Bone marrow aspirate smear:
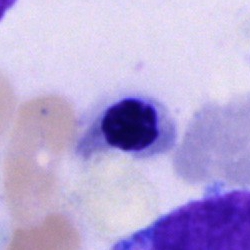 An erythroblast.